Bone marrow smear — 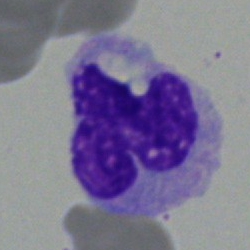Monocyte.